250×250 · bone marrow aspirate smear.
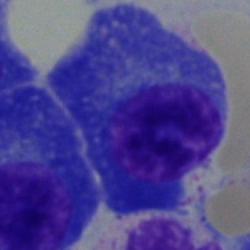

{"cell_type": "plasma cell", "lineage": "lymphoid"}